May-Grünwald-Giemsa stain; bone marrow smear
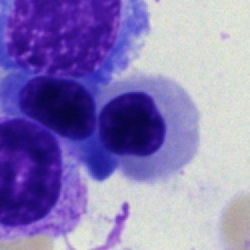 Normoblast.